Peripheral blood smear — 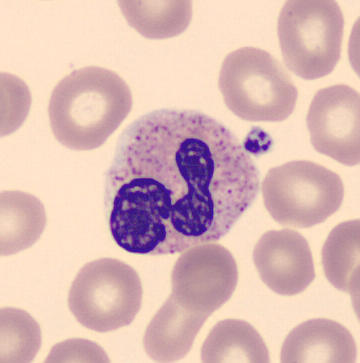
Cell at the center identified as a segmented neutrophil.